Bone marrow smear — 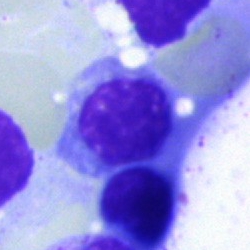

Morphology consistent with a nucleated red cell.